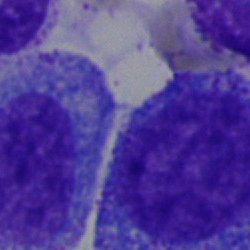
{"cell_type": "promyelocyte", "lineage": "myeloid"}